Peripheral blood smear: 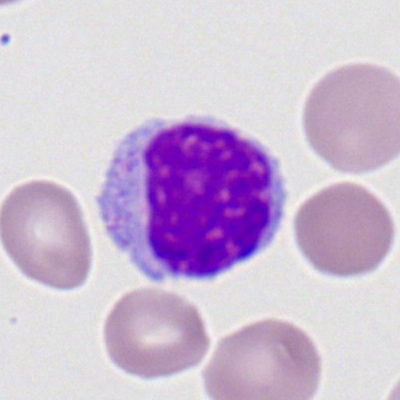Cell type — lymphocyte.